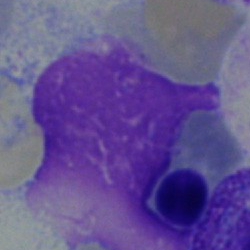 Specimen: bone marrow aspirate smear.
Classification: artefact.